May-Grünwald-Giemsa/Pappenheim stain. Bone marrow smear.
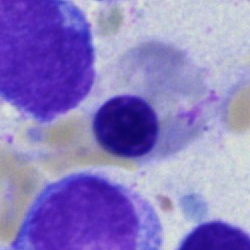

Cell: nucleated red blood cell.